Bone marrow smear · cell of interest centered in the field:
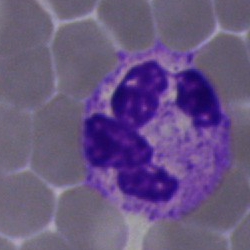

The cell is segmented neutrophil.